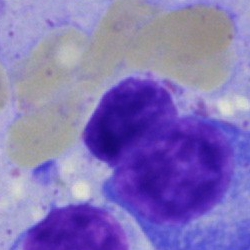
This is a plasma cell.